MGG-stained. Image size 250×250. Bone marrow smear: 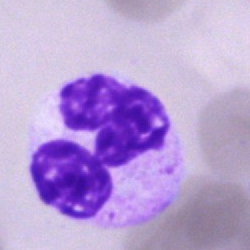Q: What is shown here?
A: A polymorphonuclear neutrophil.